Bone marrow smear.
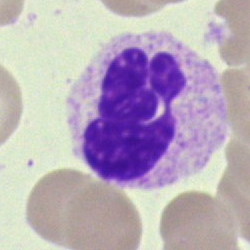

The cell shown is a neutrophil (segmented).